Pappenheim-stained; bone marrow aspirate smear; image size 250×250: 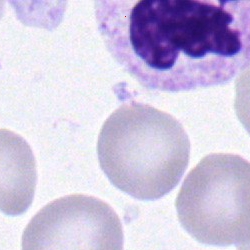Morphology consistent with a polymorphonuclear neutrophil.